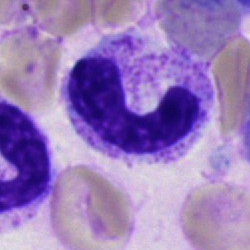

Morphological class = neutrophil (band).